Bone marrow smear:
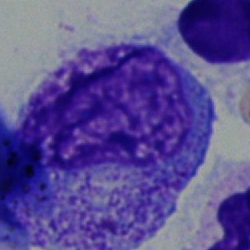 {"cell_type": "promyelocyte", "lineage": "myeloid"}